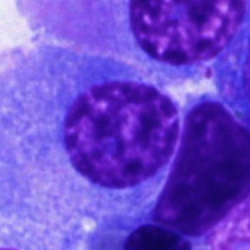 Cell type = plasma cell.